Pappenheim-stained. Bone marrow smear:
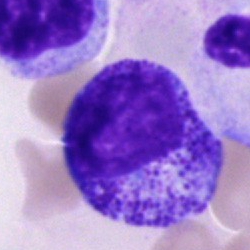 The cell shown is a progranulocyte.